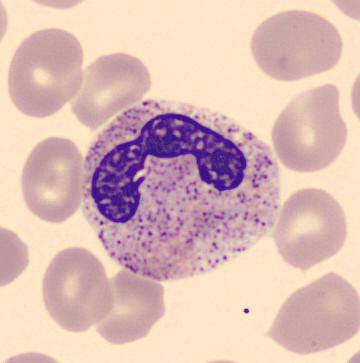
Cropped around one cell. Peripheral blood smear. Cell — neutrophil (band).